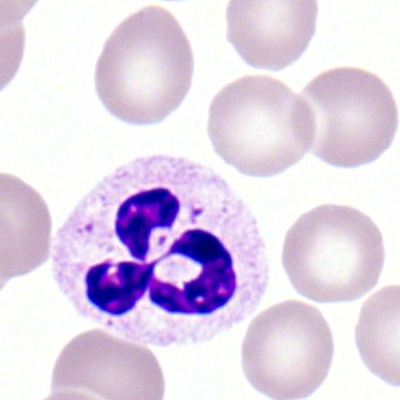
The cell shown is a neutrophil (segmented).